Bone marrow aspirate smear.
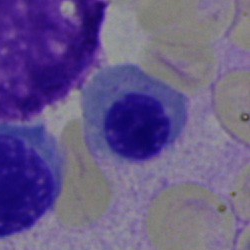

The classification is normoblast.